Peripheral blood smear. Romanowsky stain
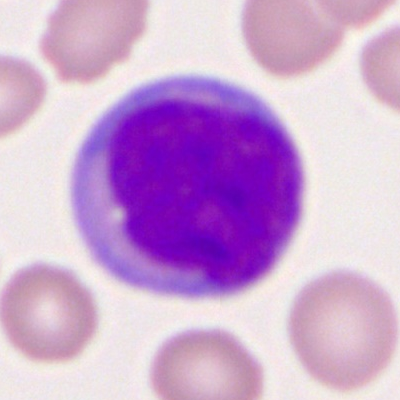This is a myeloblast.